Bone marrow smear
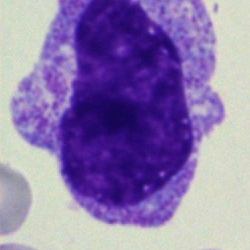Classification: progranulocyte.